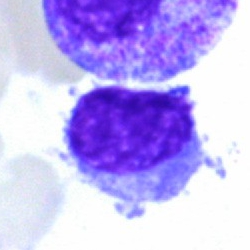

The morphological class is lymphocyte.